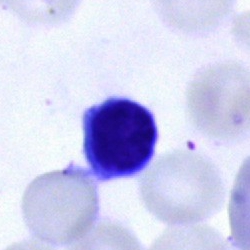 Lymphocyte.